Peripheral blood film: 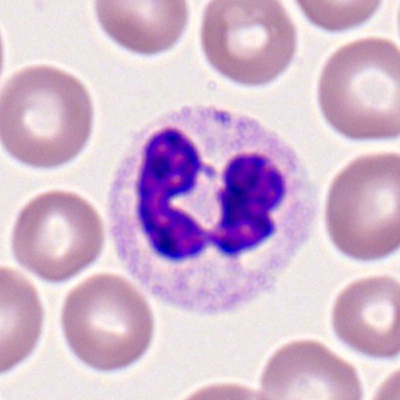 Specimen: peripheral blood film.
Cell: segmented neutrophil.
Lineage: myeloid.